Bone marrow aspirate smear:
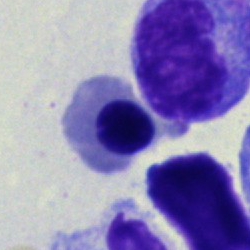

{"cell_type": "nucleated red blood cell"}